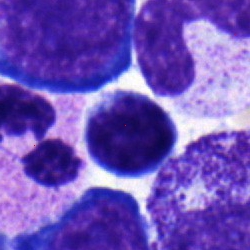 Single-cell crop from a bone marrow smear: lymphocyte.